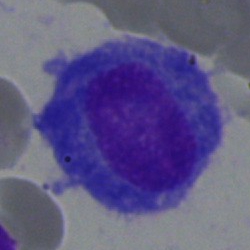 A plasmacyte.